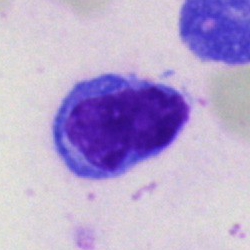Bone marrow smear showing a lymphocyte.